Brightfield microscopy, 40× oil immersion; bone marrow aspirate smear; 250 by 250 pixels:
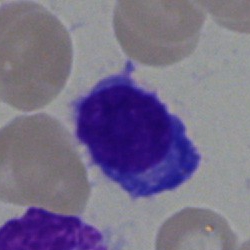
Cell type — plasmacyte.